Bone marrow smear: 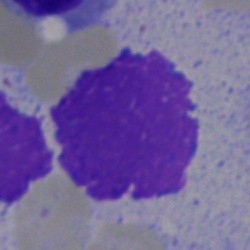

Morphology consistent with an artefact.